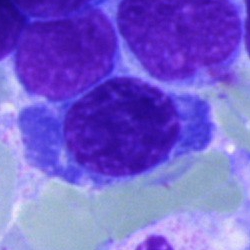{"cell_type": "nucleated red blood cell"}